Bone marrow smear:
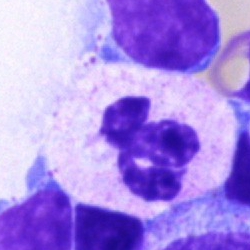

Cell: neutrophil (segmented).